Bone marrow smear: 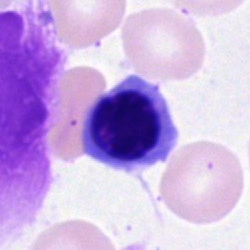
Cell type: nucleated red cell.